Peripheral blood smear; 400 by 400 pixels — 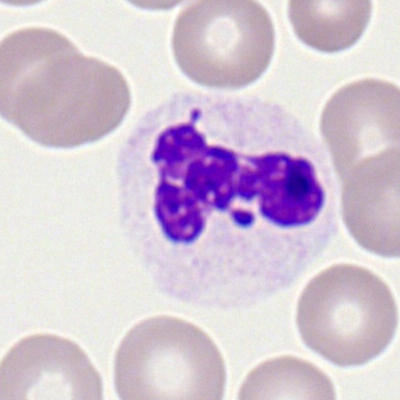
This is a neutrophil (segmented).